Cell of interest centered in the field; bone marrow aspirate smear; May-Grünwald-Giemsa stain: 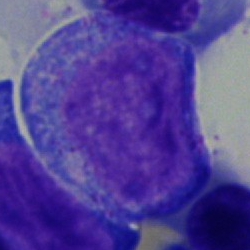 Q: Which cell type is shown here?
A: This is a promyelocyte.